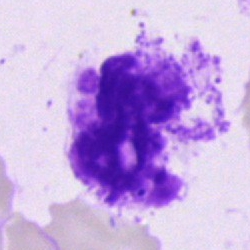 The classification is artefact.